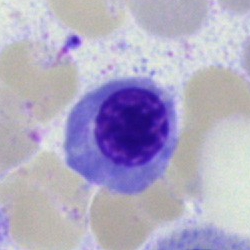Cell at the center identified as a normoblast.